Bone marrow aspirate smear
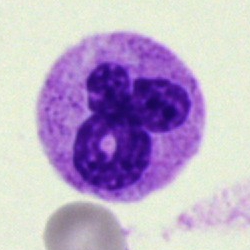Impression — segmented neutrophil.